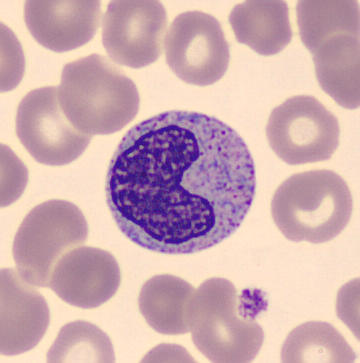

The classification is metamyelocyte.